Bone marrow aspirate smear.
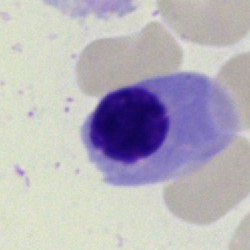
This is a normoblast.